Bone marrow aspirate smear: 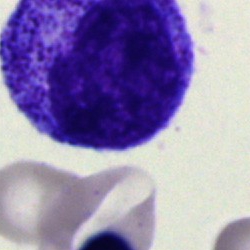Specimen: bone marrow aspirate smear.
Classification: progranulocyte.
Lineage: myeloid.